Cell of interest centered in the field. Bone marrow smear. 40× oil immersion — 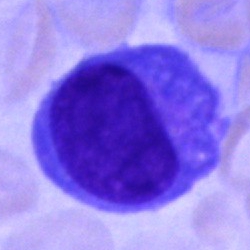

Q: What is shown here?
A: Blast.